Bone marrow smear · May-Grünwald-Giemsa stain — 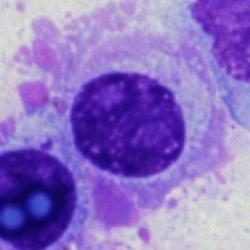 Impression — plasma cell.